Bone marrow smear · May-Grünwald-Giemsa stain:
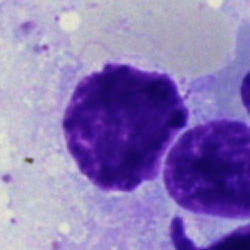

This is an artefact.